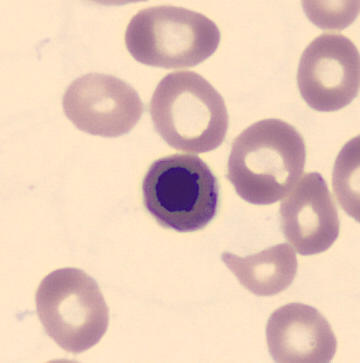 Q: What is shown here?
A: Erythroblast.

Peripheral blood smear.